Pappenheim-stained; bone marrow smear; 250×250 px — 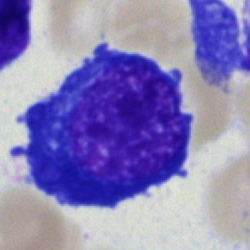

The cell is erythroblast.